Bone marrow aspirate smear
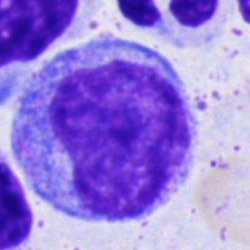This is a promyelocyte.